Peripheral blood smear:
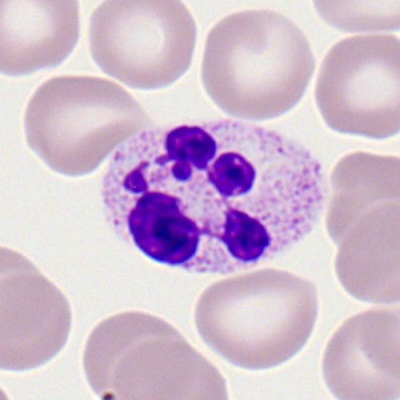 Morphological class: neutrophil (segmented).